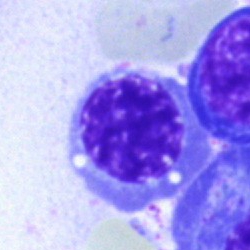

Impression → nucleated red cell.